Bone marrow aspirate smear:
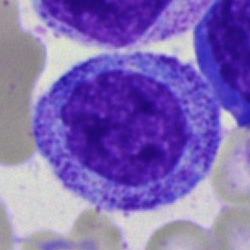 Q: Which cell type is shown here?
A: This is a promyelocyte.